Peripheral blood smear · brightfield, 100× oil-immersion objective — 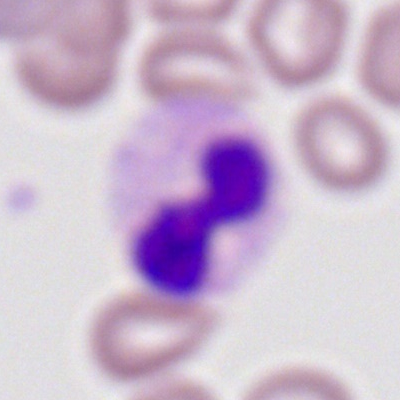
Q: What is the morphological classification of this cell?
A: Segmented neutrophil.